Bone marrow aspirate smear — 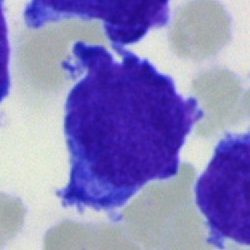
Showing a blast.